MGG-stained · bone marrow smear — 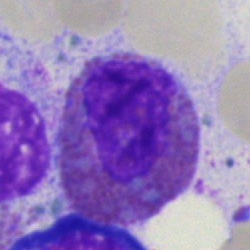
Specimen: bone marrow aspirate smear.
Cell type: eosinophilic granulocyte.
Lineage: myeloid.